360 by 363 pixels; peripheral blood film.
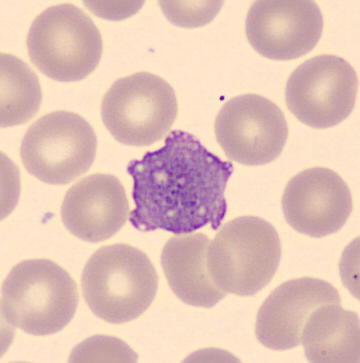 Impression → platelet.